Bone marrow aspirate smear:
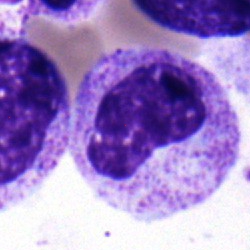Cell at the center identified as a metamyelocyte.